Cropped around one cell · 250 by 250 pixels · bone marrow smear
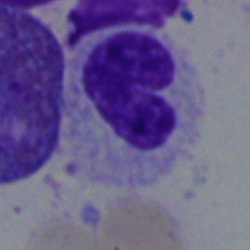 Cell type — band-form neutrophil.